Peripheral blood film
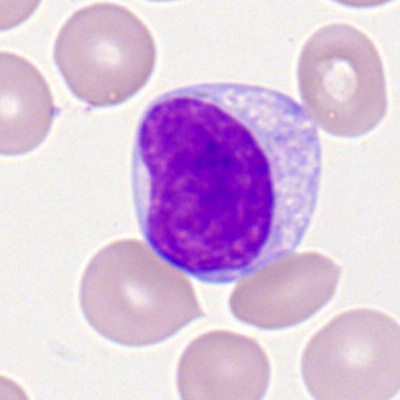

Lymphocyte.